Bone marrow aspirate smear; cropped around one cell
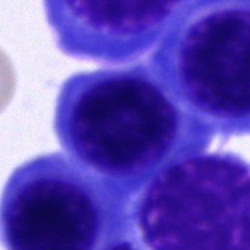 Classification: nucleated red blood cell.